Peripheral blood smear.
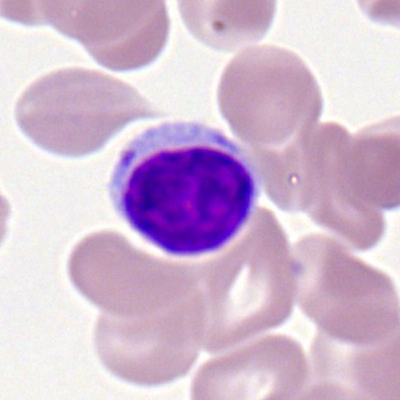
Q: What cell is this?
A: A typical lymphocyte.